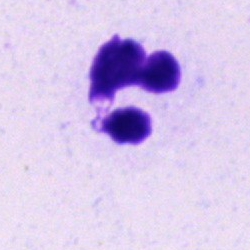

Morphological class: segmented neutrophil.